MGG-stained · bone marrow aspirate smear · cropped around one cell:
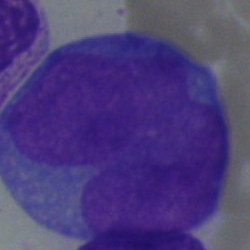 Specimen: bone marrow aspirate smear.
Cell: blast.